Cropped around one cell · May-Grünwald-Giemsa stain · bone marrow smear:
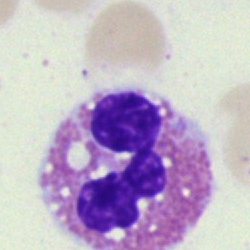

Morphological class: eosinophilic granulocyte.